Peripheral blood film · M8 digital microscope (Precipoint), 100× oil immersion · Romanowsky stain
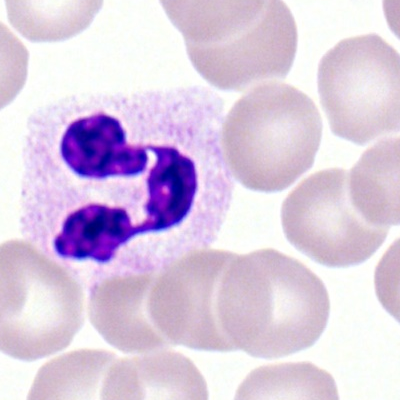 Cell type = segmented neutrophil.